Bone marrow smear; Pappenheim-stained:
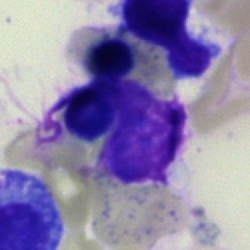

Cell type = artefact.